Bone marrow smear: 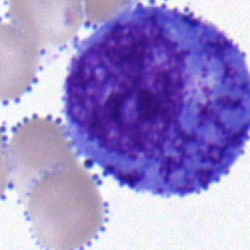Impression — promyelocyte.